Bone marrow aspirate smear · brightfield microscopy, 40× oil immersion:
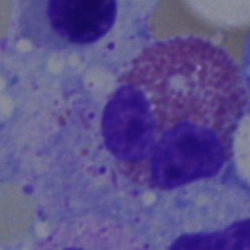The cell shown is an eosinophilic granulocyte.